Bone marrow smear
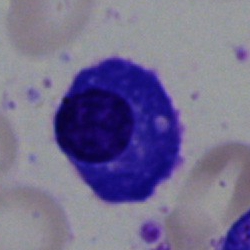

Cell type: plasmacyte.